Peripheral blood film:
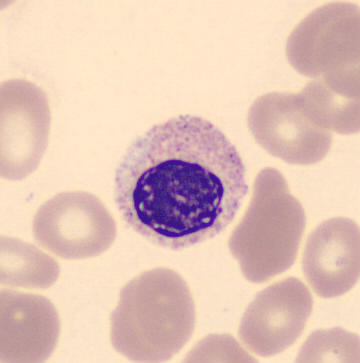
Specimen: peripheral blood smear.
Classification: myelocyte.
Lineage: myeloid.